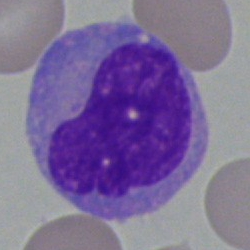Monocyte.